Bone marrow aspirate smear. May-Grünwald-Giemsa/Pappenheim stain. Cell of interest centered in the field.
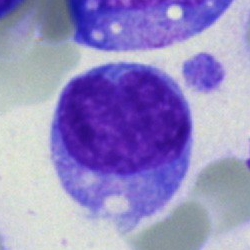
The cell is monocyte.